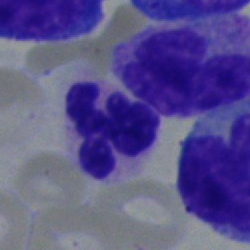A polymorphonuclear neutrophil.